Brightfield microscopy, 40× oil immersion. Bone marrow smear
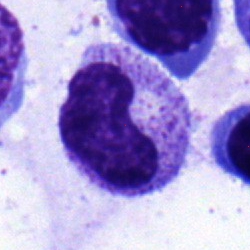
Cell at the center identified as a metamyelocyte.